Bone marrow aspirate smear:
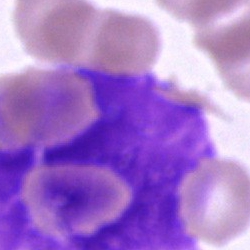Impression → artefact.